Bone marrow aspirate smear · single-cell crop.
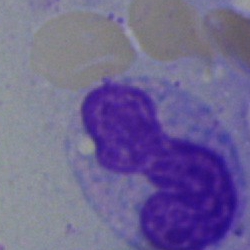

A monocyte.